40× objective, oil immersion · bone marrow aspirate smear.
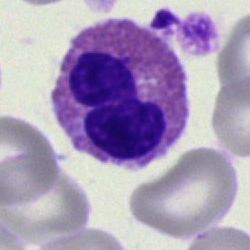 Impression — eosinophil.